40× objective, oil immersion; bone marrow smear — 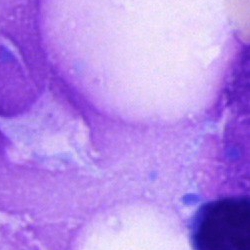

Specimen: bone marrow aspirate smear.
Classification: artifact.